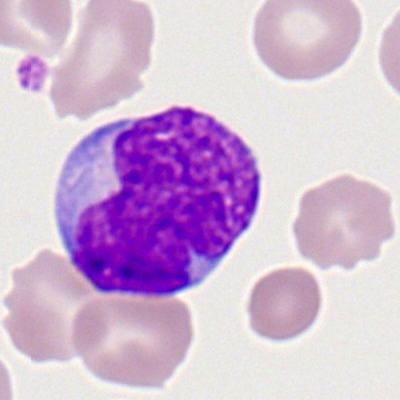Classification = myeloid blast.